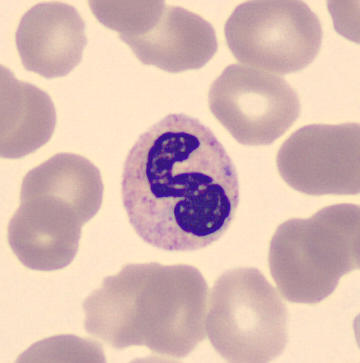 Showing a neutrophil (segmented).